Image size 250×250. Bone marrow smear — 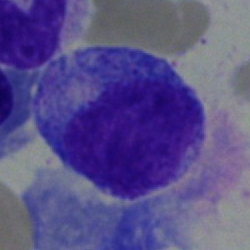

Specimen: bone marrow smear.
Cell: progranulocyte.